Bone marrow aspirate smear
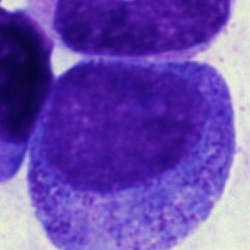
The cell type is progranulocyte.